250×250 · May-Grünwald-Giemsa/Pappenheim stain · bone marrow smear — 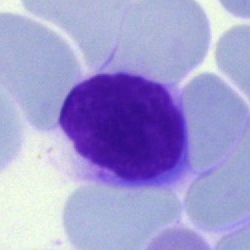The classification is lymphocyte.